May-Grünwald-Giemsa stain · bone marrow aspirate smear · cropped around one cell.
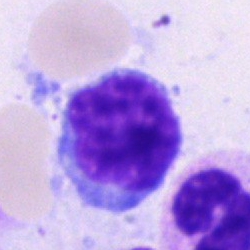 Cell: lymphocyte.